May-Grünwald-Giemsa/Pappenheim stain. Bone marrow aspirate smear — 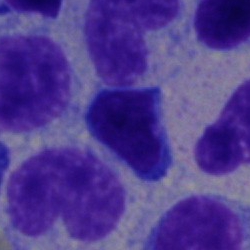
Showing an unidentifiable cell.